Bone marrow smear · May-Grünwald-Giemsa/Pappenheim stain:
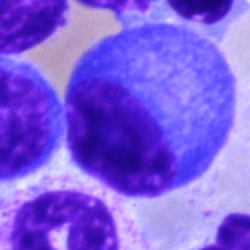The classification is plasma cell.